Field centered on one cell · bone marrow aspirate smear:
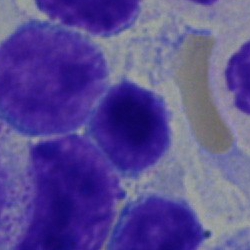 A lymphocyte.